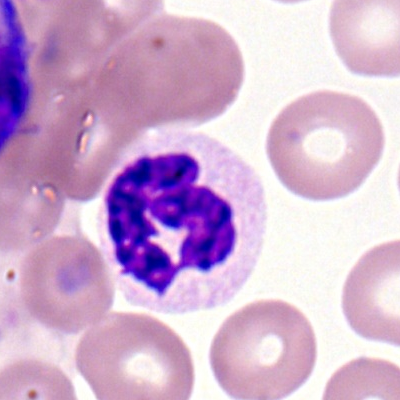

Morphology → segmented neutrophil.